400 by 400 pixels; peripheral blood smear; brightfield, 100× oil-immersion objective: 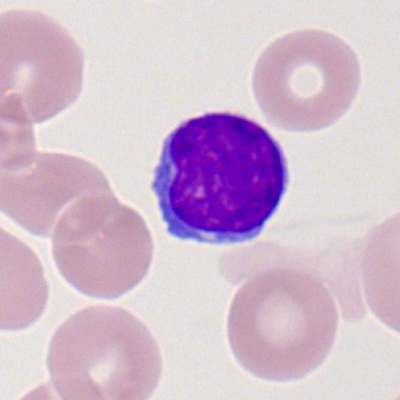Q: Identify the cell.
A: A lymphocyte.